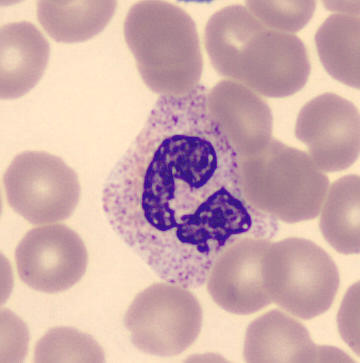
Morphology consistent with a segmented neutrophil.